Bone marrow smear.
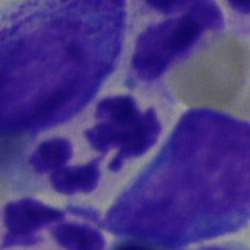 Q: Identify the cell.
A: A segmented neutrophil.